Peripheral blood smear; Romanowsky stain.
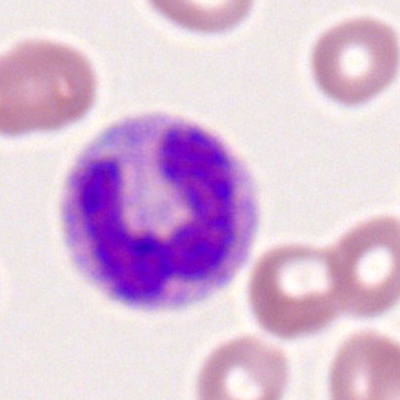

Classification — polymorphonuclear neutrophil.